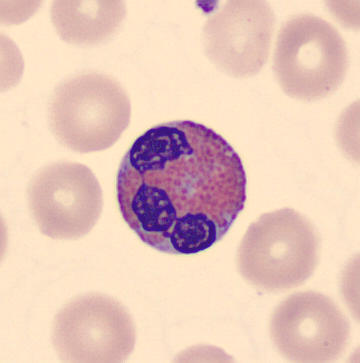
Acquisition: CellaVision DM96 digital cell image; peripheral blood film.

The morphological class is eosinophil.